Bone marrow aspirate smear · 250 by 250 pixels.
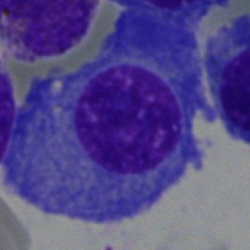
Specimen: bone marrow smear.
Cell type: plasma cell.
Lineage: lymphoid.